Bone marrow smear:
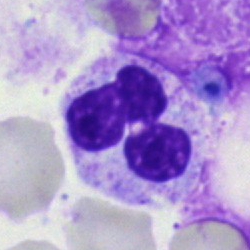Cell at the center identified as a segmented neutrophil.